Peripheral blood smear — 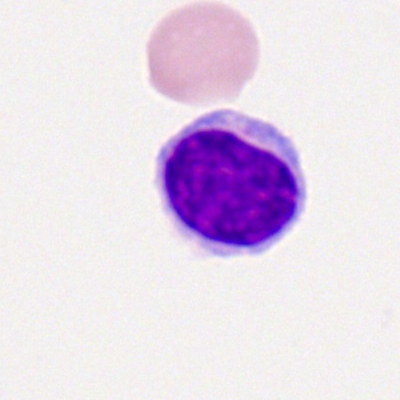

A typical lymphocyte.